Peripheral blood film
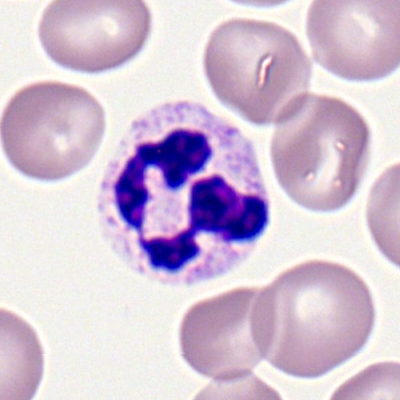
Impression → segmented neutrophil.